Bone marrow aspirate smear; 250×250: 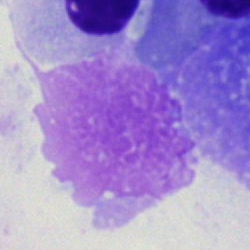Q: What is shown here?
A: Artefact.